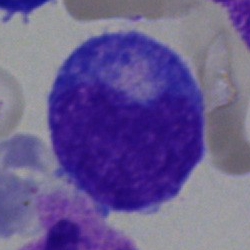
This is a progranulocyte.